Bone marrow aspirate smear
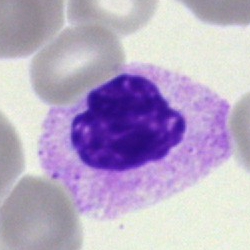 This is a polymorphonuclear neutrophil.